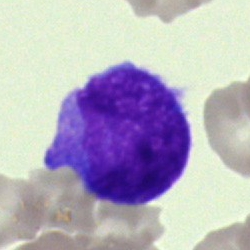
Impression → blast.